Bone marrow smear.
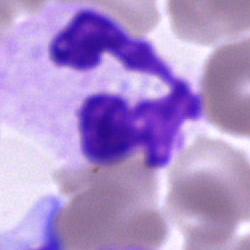 Cell type — segmented neutrophil.